Bone marrow aspirate smear
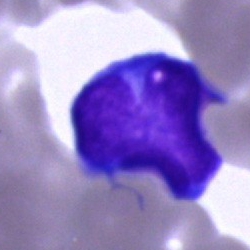 {"cell_type": "blast cell"}